Peripheral blood smear
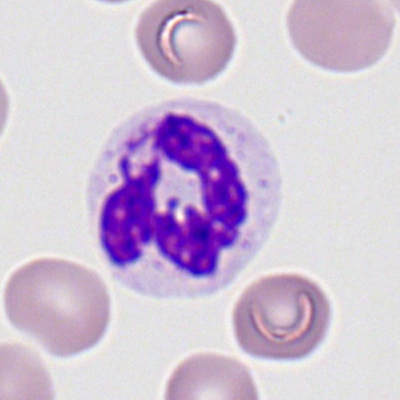Cell at the center identified as a polymorphonuclear neutrophil.